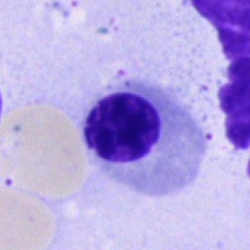

{"cell_type": "nucleated red blood cell", "lineage": "erythroid"}